Bone marrow aspirate smear. Brightfield microscopy, 40× oil immersion
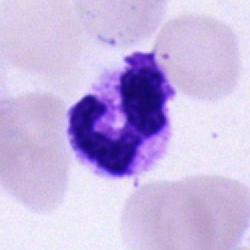 Classification = segmented neutrophil.